Single-cell crop. 250×250 px. Bone marrow aspirate smear — 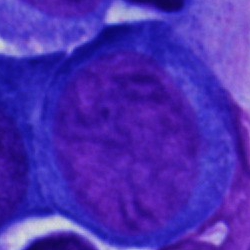Morphology consistent with a proerythroblast.